Peripheral blood smear:
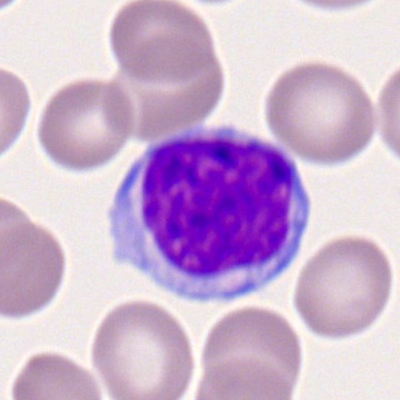The cell type is typical lymphocyte.